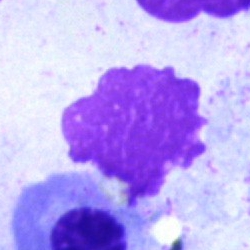
Q: What is shown here?
A: This is an artifact.